Cropped around one cell · bone marrow aspirate smear — 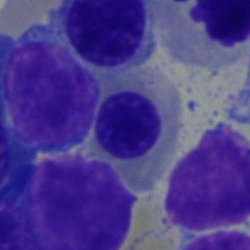

Morphological class — erythroblast.